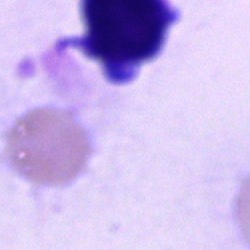 Cell type: unidentifiable cell.